Cropped around one cell. Bone marrow smear:
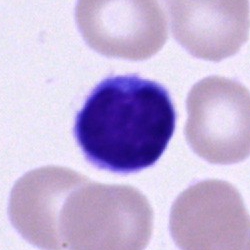 Specimen: bone marrow aspirate smear.
Cell: lymphocyte.
Lineage: lymphoid.